Bone marrow aspirate smear — 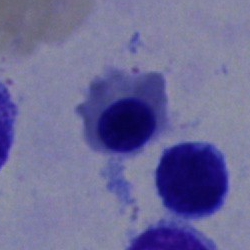Q: Identify the cell.
A: A nucleated red cell.